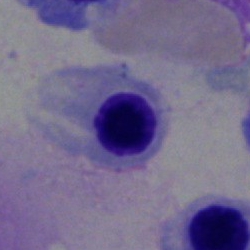Morphology → nucleated red cell.